40× oil immersion · bone marrow smear.
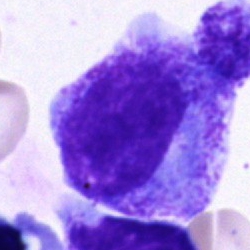Q: What is shown here?
A: It is a progranulocyte.